Brightfield microscopy, 40× oil immersion; May-Grünwald-Giemsa/Pappenheim stain; bone marrow smear.
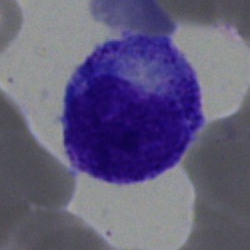
Cell type — progranulocyte.